Single-cell crop · bone marrow smear
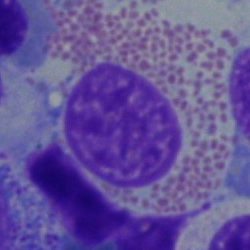 The cell type is eosinophilic granulocyte.